Bone marrow smear — 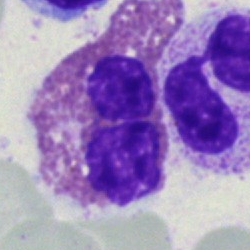Specimen: bone marrow smear.
Cell type: eosinophil.